Image size 250×250. Bone marrow aspirate smear
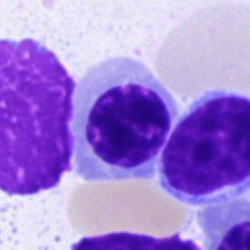
Morphology — erythroblast.